MGG-stained · 40× objective, oil immersion · bone marrow smear:
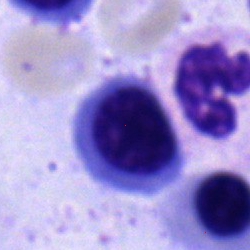This is an erythroblast.